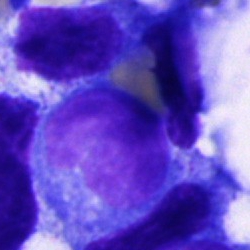

Morphological class: blast.